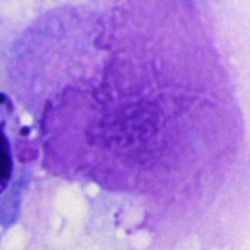 Showing an artefact.